Bone marrow aspirate smear; 40× objective, oil immersion; single-cell crop: 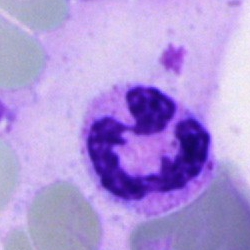
The cell is polymorphonuclear neutrophil.